40× oil immersion · bone marrow aspirate smear.
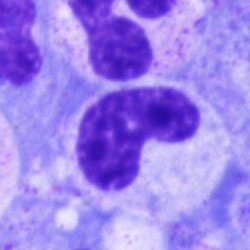 Q: Which cell type is shown here?
A: A metamyelocyte.